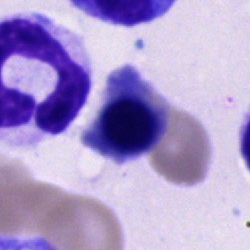 The cell is nucleated red blood cell.